Bone marrow aspirate smear — 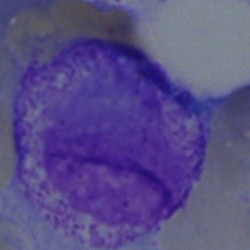Specimen: bone marrow aspirate smear.
Classification: myelocyte.
Lineage: myeloid.